40× oil immersion; bone marrow aspirate smear.
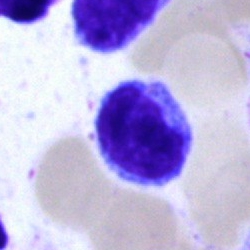Specimen: bone marrow aspirate smear.
Classification: lymphocyte.
Lineage: lymphoid.